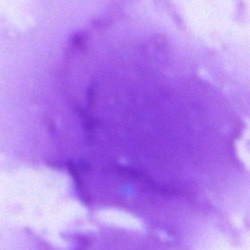

Q: What is shown here?
A: This is an artifact.